Brightfield microscopy, 40× oil immersion; bone marrow smear.
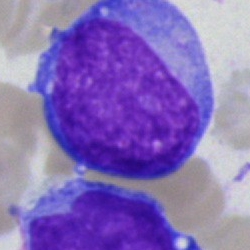

The cell is blast.